Bone marrow aspirate smear
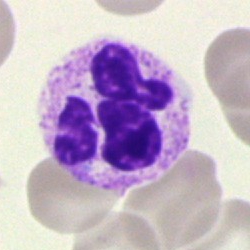
Q: Which cell type is shown here?
A: This is a polymorphonuclear neutrophil.